Cropped around one cell · bone marrow aspirate smear: 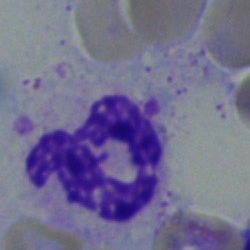

Specimen: bone marrow smear.
Cell: polymorphonuclear neutrophil.
Lineage: myeloid.